Bone marrow aspirate smear:
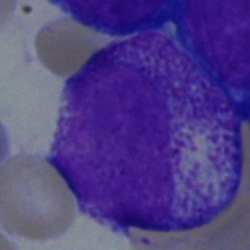 Cell at the center identified as a myelocyte.